MGG-stained. Bone marrow smear.
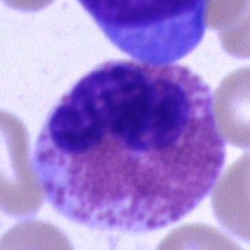 Specimen: bone marrow smear.
Morphological class: eosinophilic granulocyte.
Lineage: myeloid.